Pappenheim-stained · bone marrow aspirate smear: 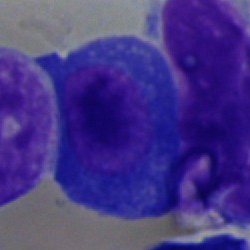

Morphology consistent with a plasma cell.